Brightfield, 40× oil-immersion objective · bone marrow smear: 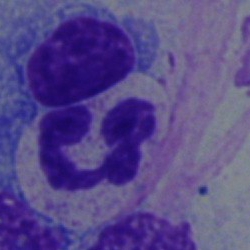A polymorphonuclear neutrophil.